Bone marrow smear.
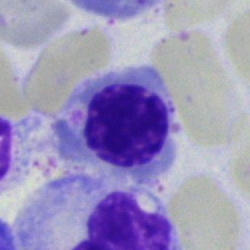 Normoblast.